May-Grünwald-Giemsa stain. Bone marrow smear — 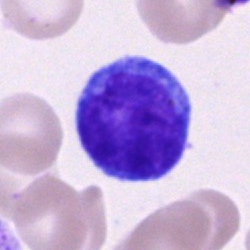
Q: What is shown here?
A: Lymphocyte.